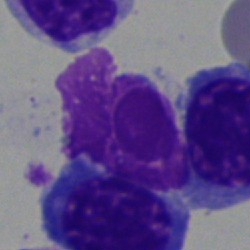The classification is artifact.